Peripheral blood smear: 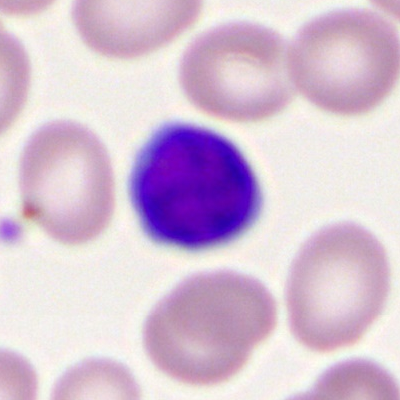 Specimen: peripheral blood smear.
Morphological class: typical lymphocyte.
Lineage: lymphoid.